Field centered on one cell; brightfield microscopy, 40× oil immersion; bone marrow aspirate smear.
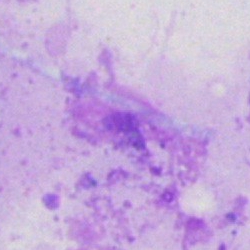Cell type — artefact.